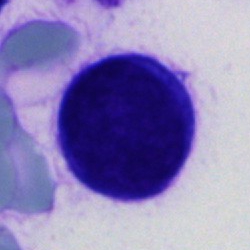 Specimen: bone marrow aspirate smear.
Classification: unidentifiable cell.